Bone marrow smear. Cropped around one cell: 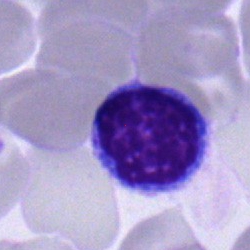

Polymorphonuclear neutrophil.